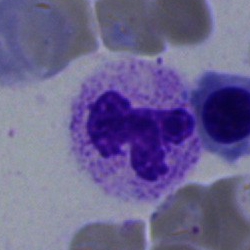

{"cell_type": "neutrophil (segmented)", "lineage": "myeloid"}